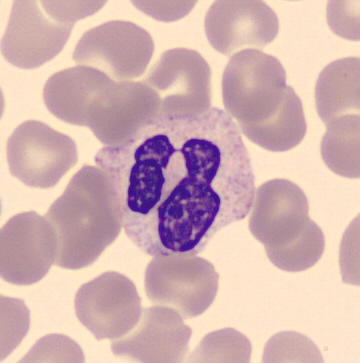
{"cell_type": "segmented neutrophil"}